Bone marrow smear: 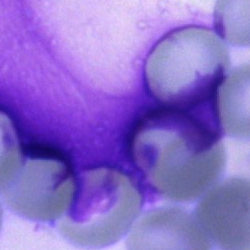
Morphology — artefact.